Bone marrow smear:
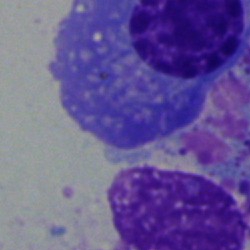
The morphological class is plasma cell.